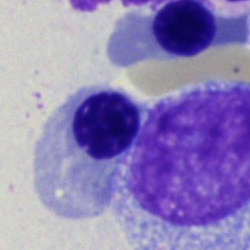

Normoblast.